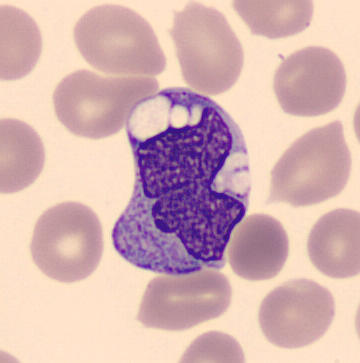

Image: Peripheral blood smear. Impression → monocyte.